Bone marrow smear.
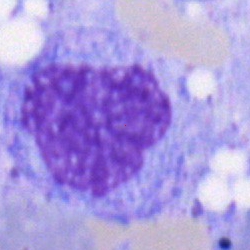

Specimen: bone marrow aspirate smear.
Cell type: metamyelocyte.